Bone marrow smear:
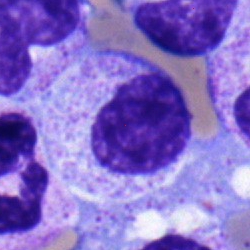Specimen: bone marrow aspirate smear.
Morphological class: myelocyte.